Bone marrow smear; May-Grünwald-Giemsa stain; single-cell crop: 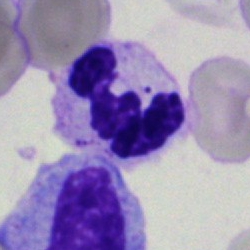The classification is neutrophil (segmented).